Bone marrow aspirate smear
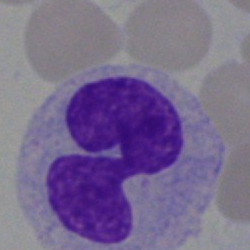

Q: What is the morphological classification of this cell?
A: A monocyte.